250 by 250 pixels; bone marrow smear
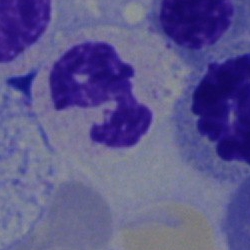

The cell shown is a segmented neutrophil.